Bone marrow smear. Pappenheim-stained
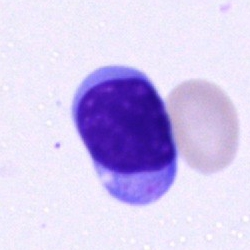
This is a lymphocyte.